Bone marrow smear. 250×250 px. 40× objective, oil immersion:
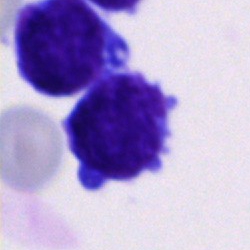 Showing a blast cell.